Field centered on one cell; 40× oil immersion; bone marrow smear — 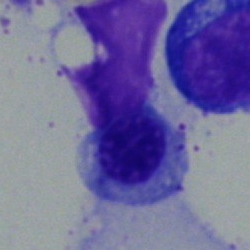
Morphological class = nucleated red cell.